Pappenheim-stained. Bone marrow smear. 250×250 px.
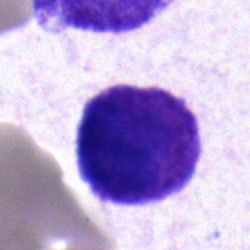

Cell at the center identified as a blast.